Bone marrow smear
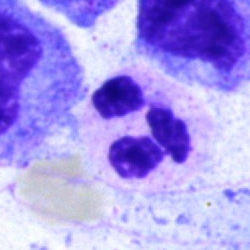Specimen: bone marrow smear.
Morphological class: polymorphonuclear neutrophil.